Bone marrow smear: 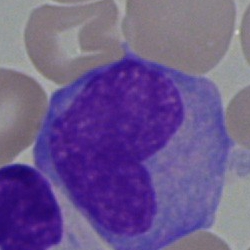
Showing a monocyte.